Bone marrow smear — 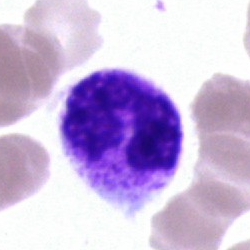A segmented neutrophil.